Bone marrow aspirate smear: 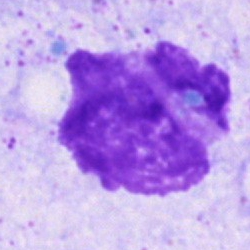

Morphology consistent with an artefact.